May-Grünwald-Giemsa stain. Cropped around one cell. Bone marrow smear
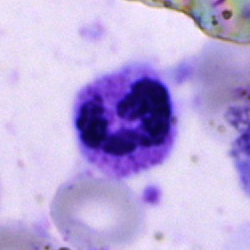

Cell type: segmented neutrophil.